Romanowsky-type stain. Peripheral blood film
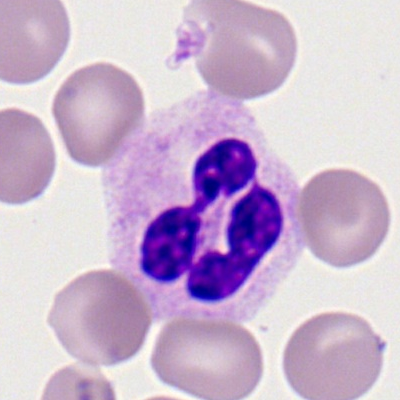

Q: What type of cell is this?
A: Polymorphonuclear neutrophil.